40× oil immersion. Bone marrow aspirate smear
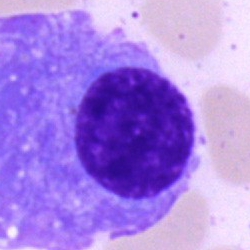

Morphology — plasma cell.